Bone marrow smear · single-cell crop:
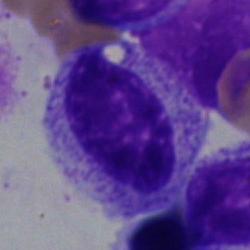

Myelocyte.